Field centered on one cell · Pappenheim-stained · bone marrow aspirate smear.
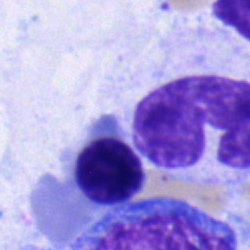 Morphology consistent with a band neutrophil.